Peripheral blood film.
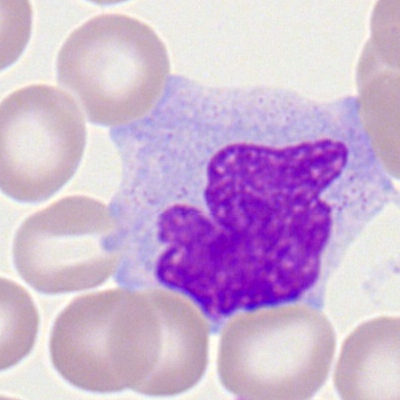 Cell at the center identified as a monocyte.